Bone marrow aspirate smear:
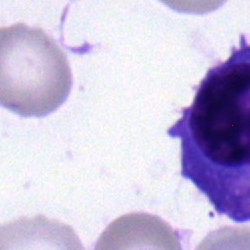

Q: What type of cell is this?
A: This is a plasma cell.